Brightfield microscopy, 40× oil immersion; bone marrow smear:
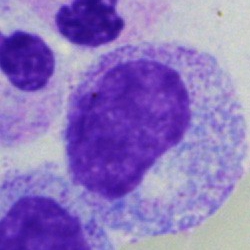 {"cell_type": "promyelocyte"}